Bone marrow smear · image size 250×250:
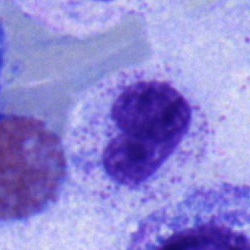Showing a neutrophil (band).